Bone marrow aspirate smear.
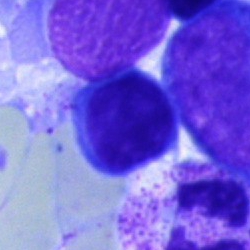

Plasma cell.